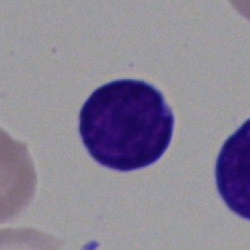 Specimen: bone marrow aspirate smear.
Classification: blast.